Bone marrow aspirate smear — 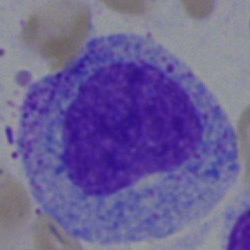

Morphological class — promyelocyte.